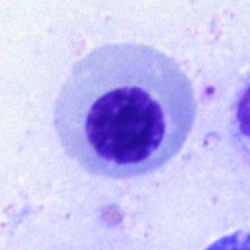

Cell type = nucleated red cell.